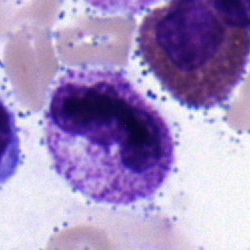
Specimen: bone marrow smear.
Classification: segmented neutrophil.